Bone marrow smear · 250×250 px: 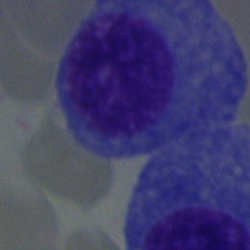Q: Identify the cell.
A: This is a plasmacyte.